Bone marrow smear. Field centered on one cell
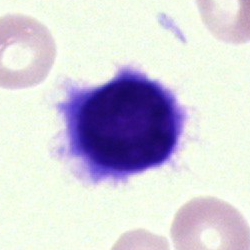 Q: Which cell type is shown here?
A: It is a hairy cell.